Brightfield, 40× oil-immersion objective · bone marrow smear — 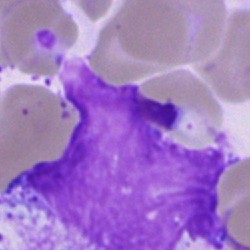Artifact.